Bone marrow smear
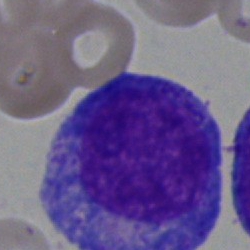 Q: What type of cell is this?
A: It is a progranulocyte.